Bone marrow aspirate smear
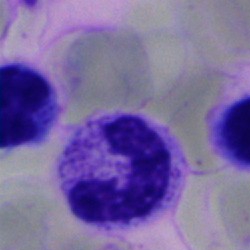 Specimen: bone marrow aspirate smear.
Cell: neutrophil (band).